Bone marrow smear.
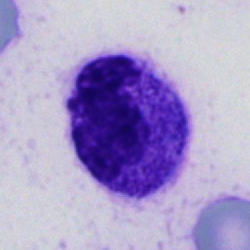
Classification: neutrophil (segmented).